Bone marrow aspirate smear: 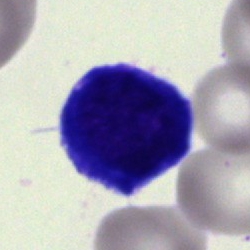 Cell = nucleated red cell.